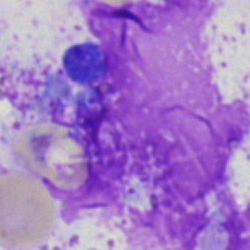

Q: What is shown here?
A: An artifact.